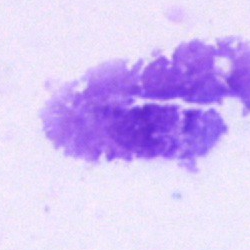An artifact on a bone marrow smear.